Bone marrow aspirate smear; field centered on one cell: 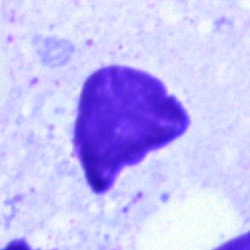The cell type is artefact.